Bone marrow smear
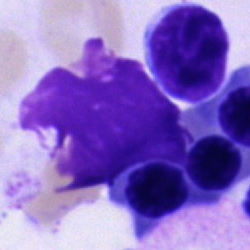The classification is unidentifiable cell.